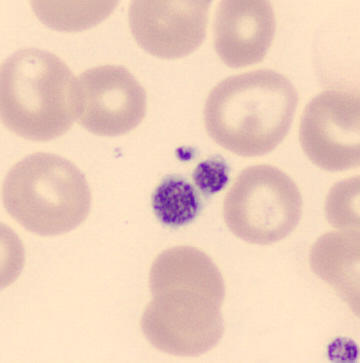 Specimen: peripheral blood smear.
Cell type: platelet (thrombocyte).